Bone marrow aspirate smear. May-Grünwald-Giemsa stain.
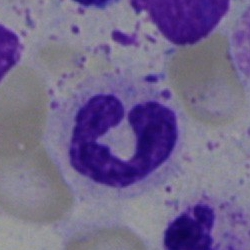

Specimen: bone marrow aspirate smear.
Morphological class: polymorphonuclear neutrophil.